Image size 250×250; bone marrow smear.
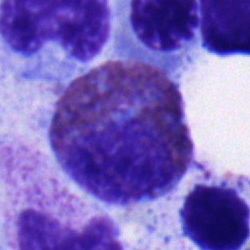
Cell type: eosinophil.